Bone marrow smear
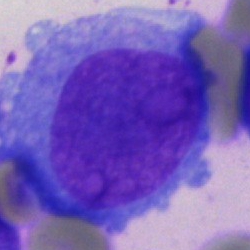Q: What cell is this?
A: A blast.